Bone marrow smear: 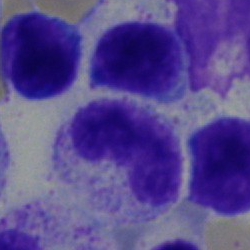

This is a band-form neutrophil.